Bone marrow smear; 250×250
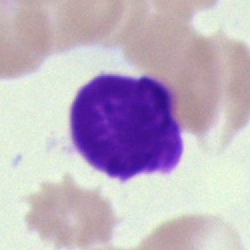
Cell at the center identified as a lymphocyte.